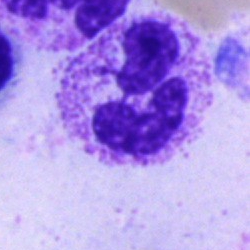Morphological class — neutrophil (segmented).